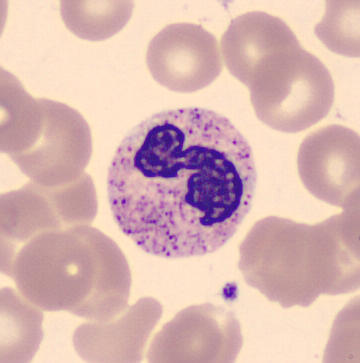 Q: Identify the cell.
A: It is a neutrophil (segmented).